Romanowsky stain. Peripheral blood film. 400×400.
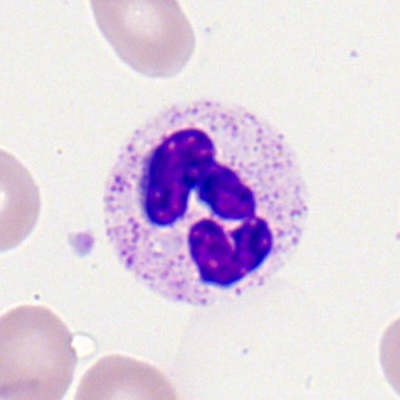
Specimen: peripheral blood film.
Cell: polymorphonuclear neutrophil.